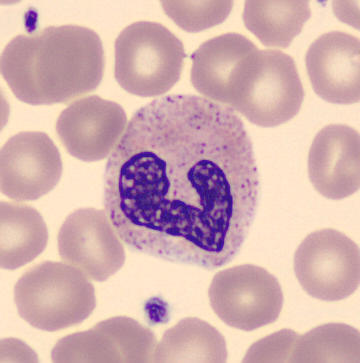
Acquisition: Cell of interest centered in the field; 360×363 px.
Specimen: peripheral blood smear.
Cell type: band-form neutrophil.
Lineage: myeloid.